Field centered on one cell; bone marrow aspirate smear; MGG-stained:
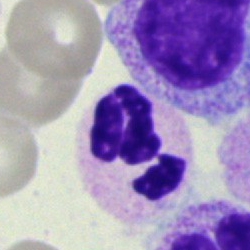Segmented neutrophil.